Cell of interest centered in the field; bone marrow aspirate smear
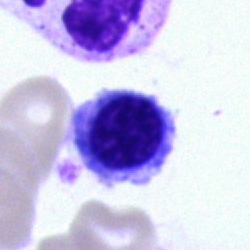Impression — erythroblast.